Bone marrow aspirate smear · May-Grünwald-Giemsa/Pappenheim stain · cropped around one cell:
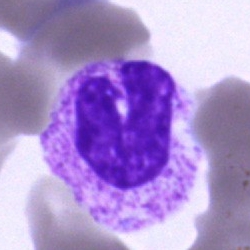

Q: What is the morphological classification of this cell?
A: A band neutrophil.